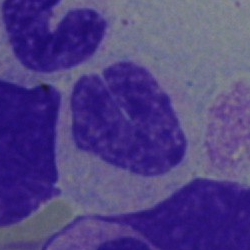
This is a stab cell.